Bone marrow smear. MGG-stained:
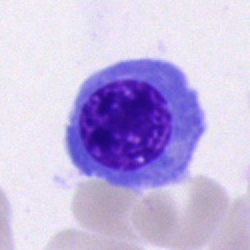 Morphological class — nucleated red cell.